Bone marrow smear — 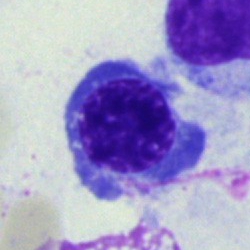 Classification = normoblast.